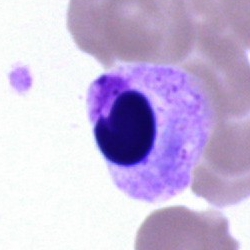 The cell shown is an artefact.